Bone marrow aspirate smear. 250×250:
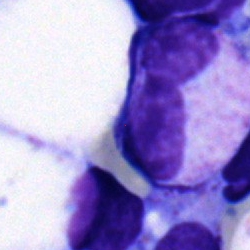
Impression → stab cell.